Bone marrow aspirate smear · MGG-stained · single-cell crop.
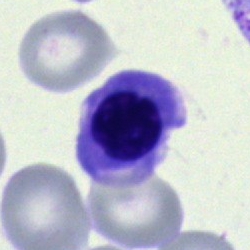
A nucleated red cell.